Peripheral blood film
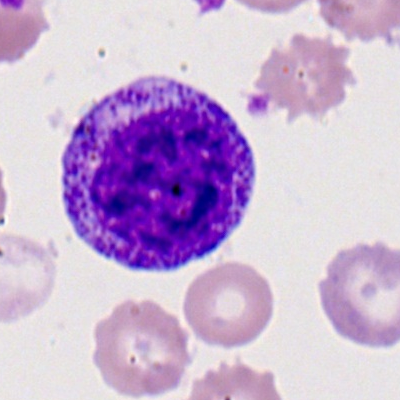 Showing a myelocyte.